40× objective, oil immersion. Bone marrow aspirate smear. 250×250 px
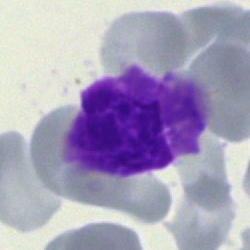

Q: What is shown here?
A: This is a Gumprecht shadow.